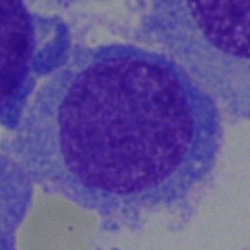

A plasma cell.